Image size 250×250. May-Grünwald-Giemsa stain. Bone marrow smear — 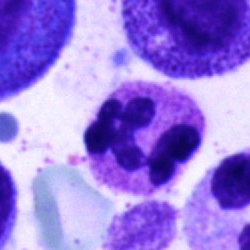
A segmented neutrophil.